Bone marrow smear: 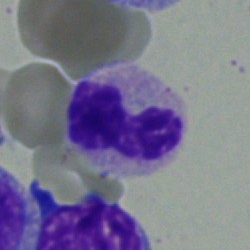{"cell_type": "segmented neutrophil", "lineage": "myeloid"}